Bone marrow aspirate smear:
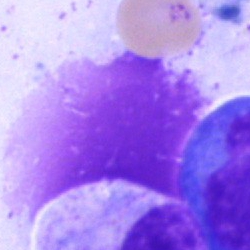

Q: What is shown here?
A: It is an artefact.